Bone marrow aspirate smear: 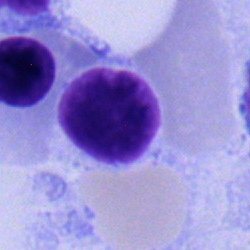Showing a lymphocyte.